Bone marrow aspirate smear
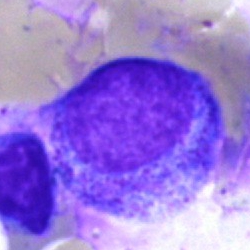Morphology → progranulocyte.